40× oil immersion · bone marrow smear · 250×250 px.
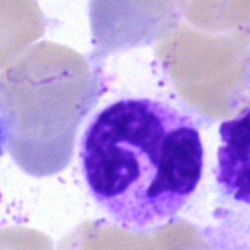 Cell type — neutrophil (segmented).